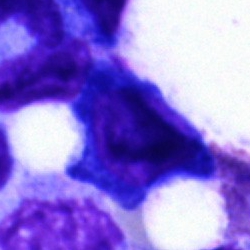Artefact.